Peripheral blood smear: 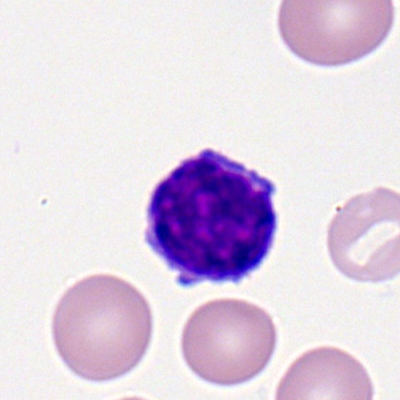 Cell type: atypical lymphocyte.